Bone marrow smear; brightfield microscopy, 40× oil immersion — 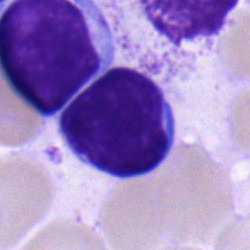Cell type: lymphocyte.